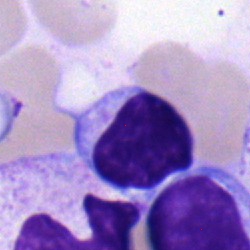

{"cell_type": "lymphocyte"}